Bone marrow smear
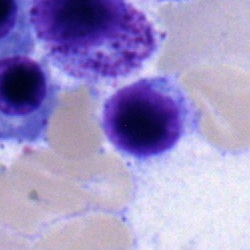Cell type — lymphocyte.